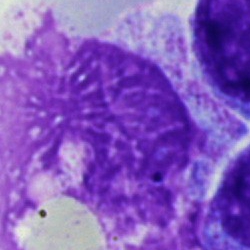

Q: What is shown here?
A: It is an artefact.